Bone marrow aspirate smear: 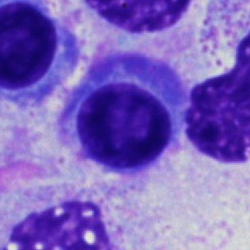
{"cell_type": "plasmacyte", "lineage": "lymphoid"}